Romanowsky-type stain. Peripheral blood film. Cell of interest centered in the field:
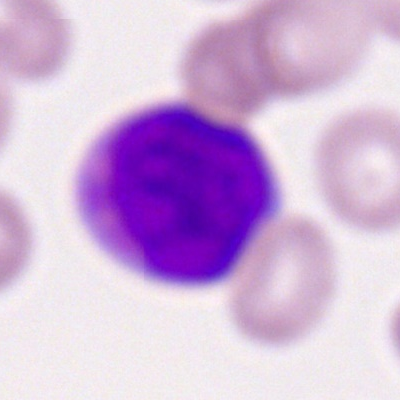 The cell shown is a myeloid blast.